Bone marrow aspirate smear — 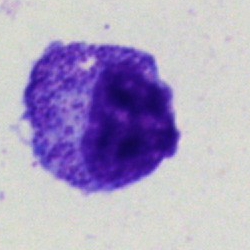 Cell at the center identified as a myelocyte.